Bone marrow aspirate smear
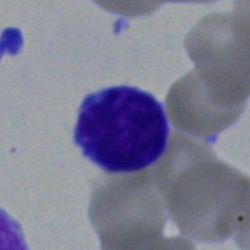 Morphology — lymphocyte.